Peripheral blood film · image size 400×400.
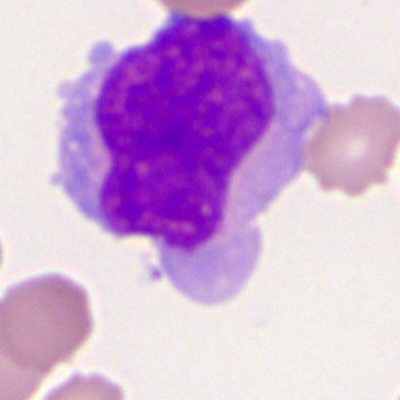
Morphological class = monocyte.